Bone marrow aspirate smear — 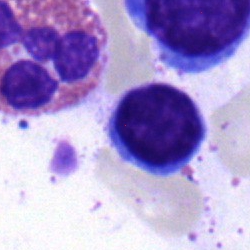
Cell: lymphocyte.